Bone marrow aspirate smear.
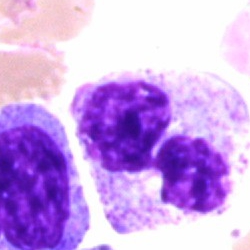
Morphology consistent with a polymorphonuclear neutrophil.